Pappenheim-stained; bone marrow smear
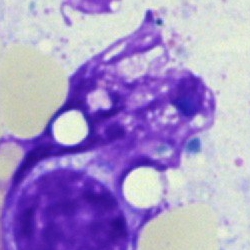Impression — artefact.